Bone marrow aspirate smear:
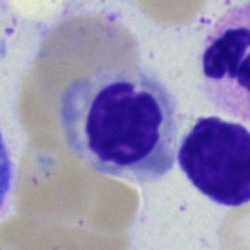Showing a nucleated red blood cell.